Pappenheim-stained. 250×250 px. Bone marrow aspirate smear:
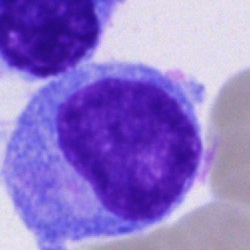

{"cell_type": "blast"}